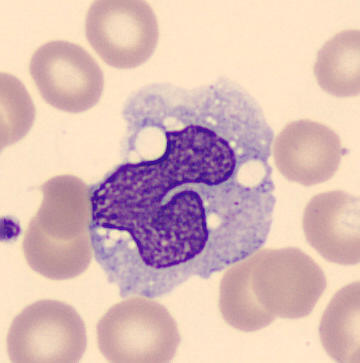 Q: Identify the cell.
A: A monocyte.